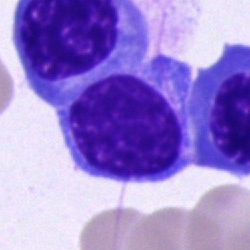
Morphological class — nucleated red blood cell.